Bone marrow aspirate smear — 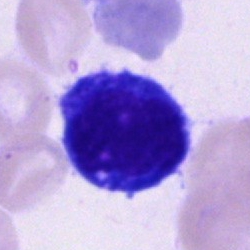

Morphology consistent with a monocyte.